Brightfield, 40× oil-immersion objective; field centered on one cell; bone marrow smear
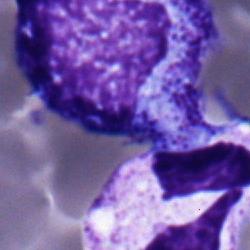 Cell at the center identified as a myelocyte.